Bone marrow smear · MGG-stained · brightfield microscopy, 40× oil immersion — 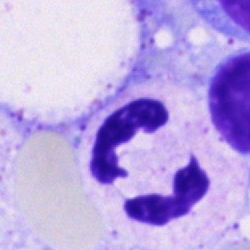

Specimen: bone marrow smear.
Cell type: polymorphonuclear neutrophil.